Bone marrow smear:
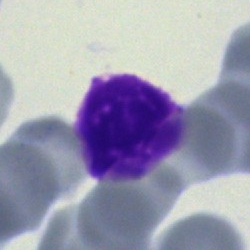

Showing an artefact.